Bone marrow aspirate smear — 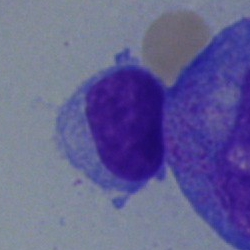 Impression → lymphocyte.